Field centered on one cell. 40× objective, oil immersion. Bone marrow aspirate smear.
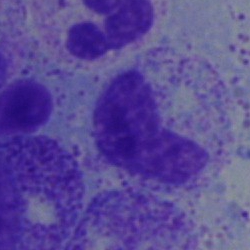 Q: What cell is this?
A: Neutrophil (band).